Peripheral blood smear. Romanowsky-stained
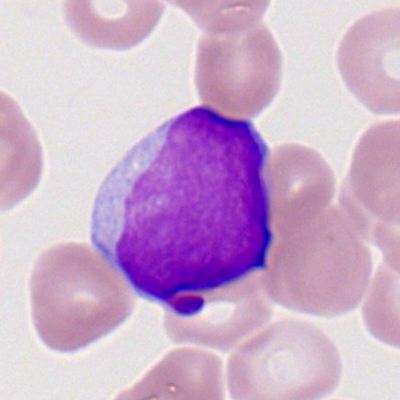
The classification is myeloblast.